Bone marrow smear:
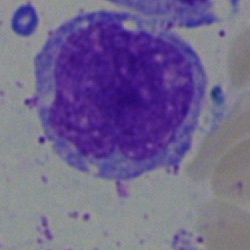
Impression — monocyte.